Bone marrow smear · brightfield microscopy, 40× oil immersion:
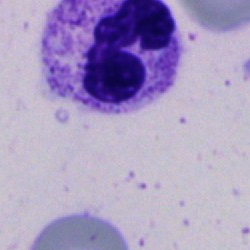

Morphological class = neutrophil (segmented).